Bone marrow aspirate smear · 250×250 px · MGG-stained:
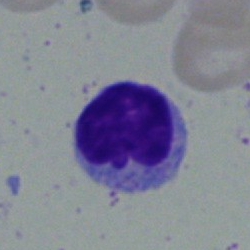 The cell shown is a lymphocyte.